Bone marrow smear: 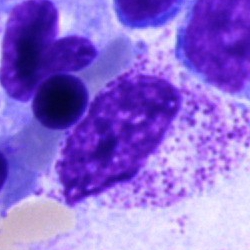

Q: What cell is this?
A: A myelocyte.